Bone marrow aspirate smear.
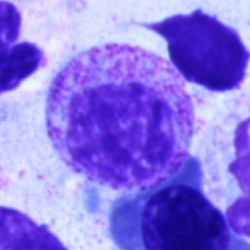 Myelocyte.